400 by 400 pixels · peripheral blood film · Romanowsky stain.
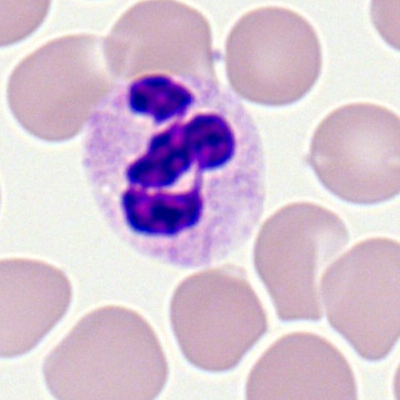
Classification — neutrophil (segmented).